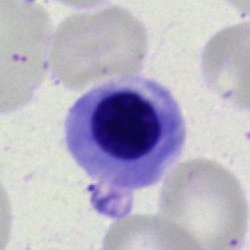

Q: Which cell type is shown here?
A: A nucleated red blood cell.